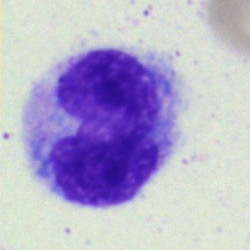
Monocyte.